Image size 250×250 · bone marrow aspirate smear · May-Grünwald-Giemsa/Pappenheim stain:
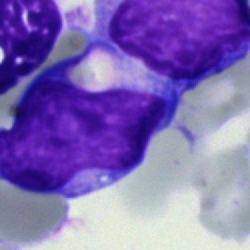

Q: What is shown here?
A: Blast.